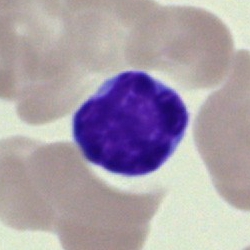

Q: What is shown here?
A: Lymphocyte.